Bone marrow smear — 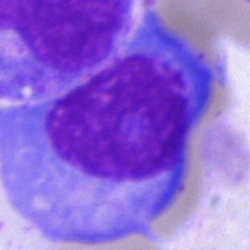

Q: What cell is this?
A: This is a plasmacyte.